Bone marrow smear · brightfield, 40× oil-immersion objective
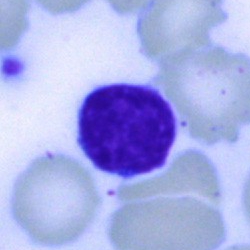Morphology → lymphocyte.